May-Grünwald-Giemsa stain · bone marrow smear · cropped around one cell — 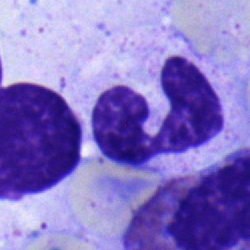This is a neutrophil (segmented).